Bone marrow smear. Image size 250×250. Single-cell crop
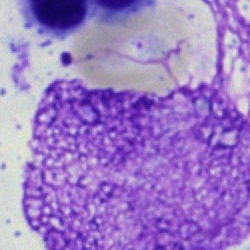
Artefact.